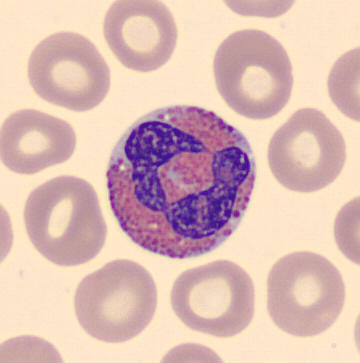 Peripheral blood smear.
Morphology → eosinophilic granulocyte.